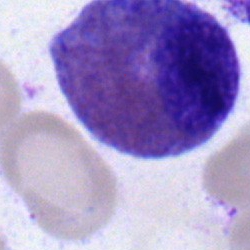
Cell type: eosinophil.